Bone marrow aspirate smear; MGG-stained; image size 250×250.
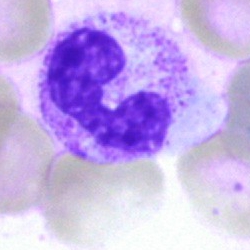
The cell shown is a neutrophil (segmented).